May-Grünwald-Giemsa/Pappenheim stain; 40× oil immersion; bone marrow aspirate smear: 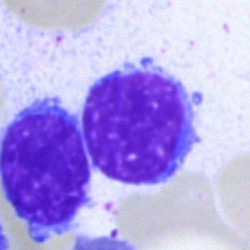

Morphological class: lymphocyte.